Bone marrow smear · 40× oil immersion:
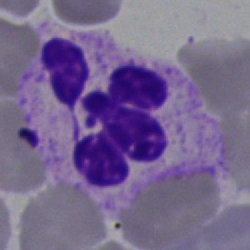 Cell type — polymorphonuclear neutrophil.